Bone marrow smear.
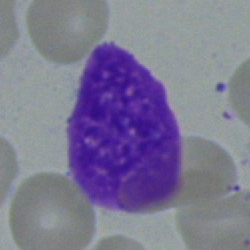

Q: What is shown here?
A: This is an artifact.